Bone marrow smear.
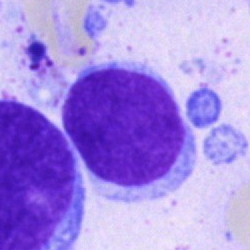 Cell — blast.